Image size 250×250; cell of interest centered in the field; bone marrow aspirate smear.
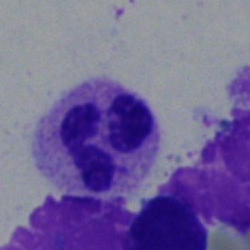

Q: What is the morphological classification of this cell?
A: A polymorphonuclear neutrophil.